Bone marrow aspirate smear: 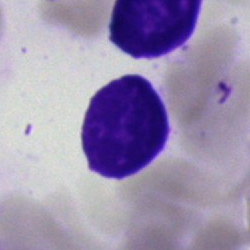Q: What is shown here?
A: This is an artefact.